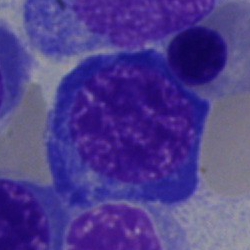A nucleated red blood cell.